Single-cell crop; automated cell imaging (CellaVision DM96); peripheral blood smear:
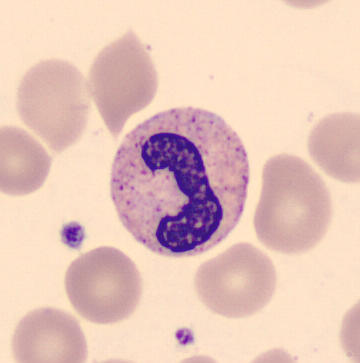Cell — band neutrophil.